Bone marrow smear.
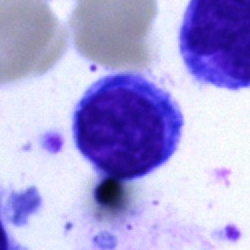Morphology → lymphocyte.